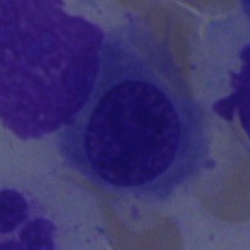

Bone marrow smear showing a normoblast.